40× oil immersion; May-Grünwald-Giemsa stain; bone marrow aspirate smear
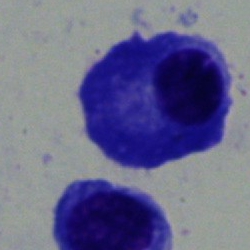

Morphology consistent with a plasmacyte.